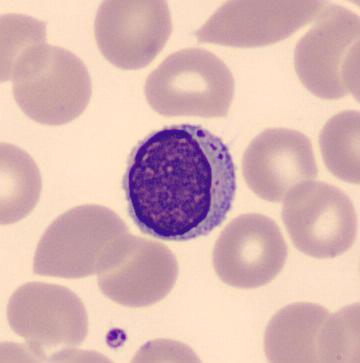

Preparation: Automated cell imaging (CellaVision DM96); peripheral blood film.

Q: What cell is this?
A: A lymphocyte.